Bone marrow aspirate smear; cropped around one cell; MGG-stained:
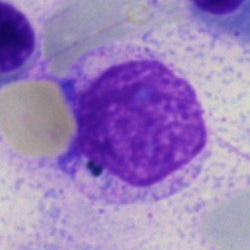

Cell: artifact.